250×250 px; bone marrow aspirate smear: 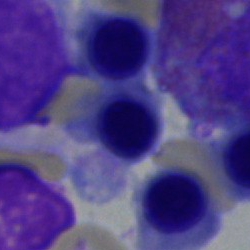

Impression → nucleated red cell.